Bone marrow aspirate smear.
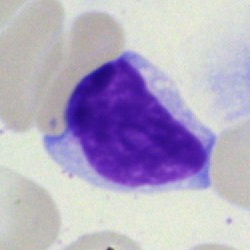Q: What type of cell is this?
A: A lymphocyte.